Bone marrow aspirate smear: 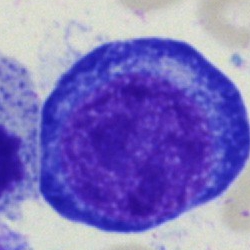

A proerythroblast.